Bone marrow aspirate smear; 40× objective, oil immersion; field centered on one cell.
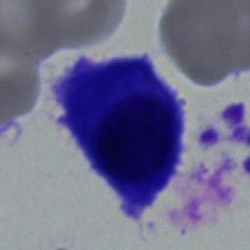{"cell_type": "plasma cell"}